Brightfield, 40× oil-immersion objective. Bone marrow smear — 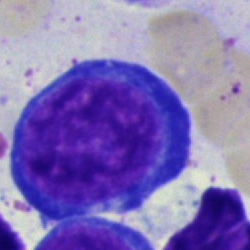

Morphological class = nucleated red blood cell.